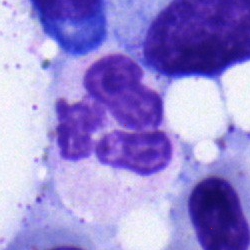
Morphology consistent with a neutrophil (segmented).